Peripheral blood film · single-cell crop: 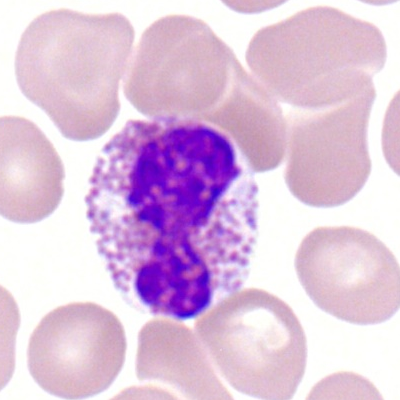 Q: What type of cell is this?
A: A segmented neutrophil.